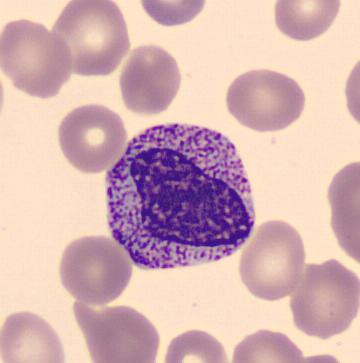 Image: Cell of interest centered in the field.
Specimen: peripheral blood smear.
Cell: metamyelocyte.
Lineage: myeloid.